Bone marrow aspirate smear — 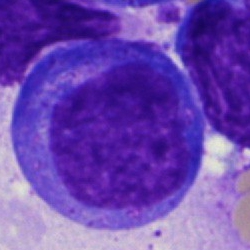
The cell type is blast.